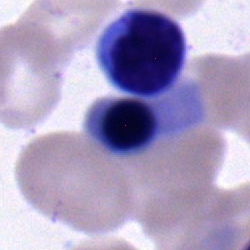
Q: Which cell type is shown here?
A: Nucleated red cell.